Bone marrow aspirate smear — 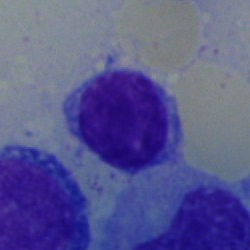 The cell shown is a lymphocyte.